Bone marrow aspirate smear
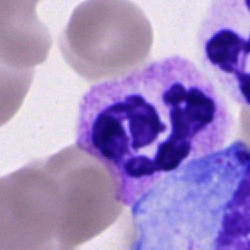The cell is neutrophil (segmented).